Bone marrow aspirate smear
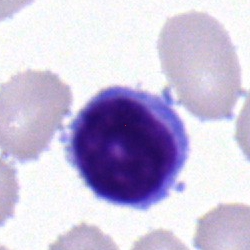
Specimen: bone marrow aspirate smear.
Classification: lymphocyte.